Bone marrow smear: 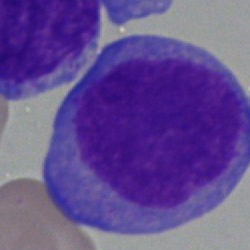Classification = blast.